Bone marrow aspirate smear.
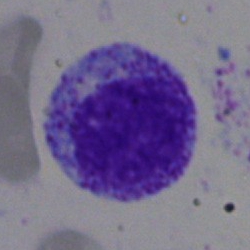
Impression → myelocyte.